Bone marrow aspirate smear; brightfield, 40× oil-immersion objective; cropped around one cell.
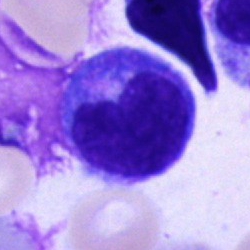
{"cell_type": "monocyte"}